Bone marrow aspirate smear: 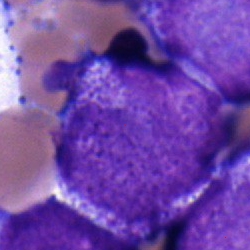
Cell type: blast.